Brightfield, 40× oil-immersion objective; bone marrow aspirate smear; 250×250 — 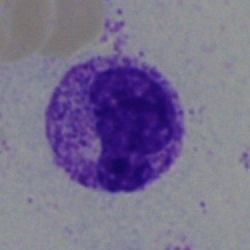 Q: What type of cell is this?
A: This is a polymorphonuclear neutrophil.